Bone marrow smear.
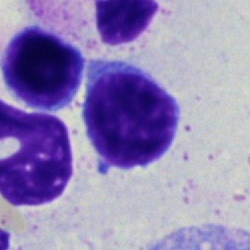

Cell = lymphocyte.